Peripheral blood smear: 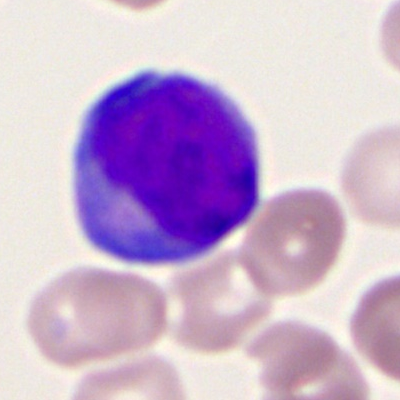
Cell type — myeloid blast.